Single-cell crop. Brightfield, 40× oil-immersion objective. Bone marrow aspirate smear.
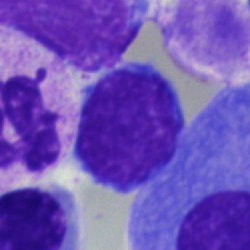
The cell shown is a lymphocyte.